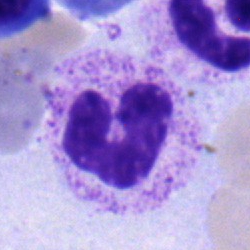
Single-cell crop from a bone marrow smear: polymorphonuclear neutrophil.